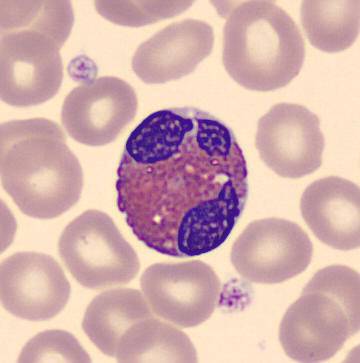 Cell at the center identified as an eosinophilic granulocyte.